May-Grünwald-Giemsa stain; bone marrow aspirate smear; 250×250 px
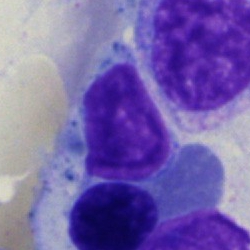Morphology — lymphocyte.